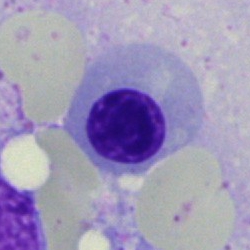 The cell is normoblast.